Bone marrow aspirate smear · Pappenheim-stained — 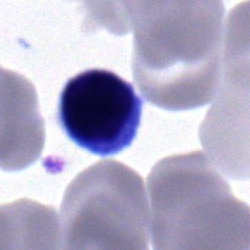
Specimen: bone marrow aspirate smear.
Classification: lymphocyte.
Lineage: lymphoid.